Bone marrow aspirate smear:
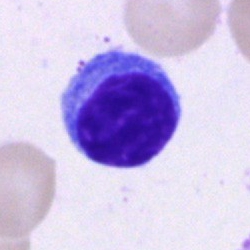Morphology → lymphocyte.